Bone marrow smear: 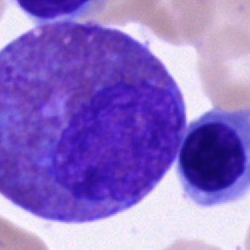 {"cell_type": "eosinophilic granulocyte"}